Bone marrow aspirate smear; 250×250 — 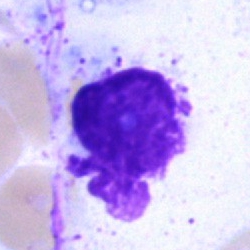Classification: artefact.